Peripheral blood film. 400×400 — 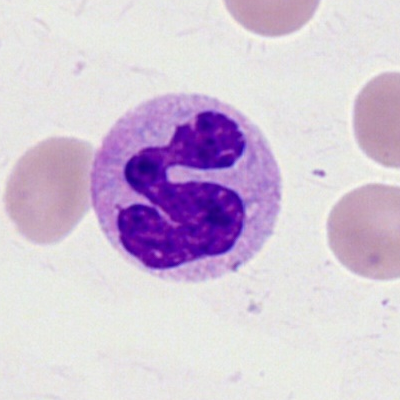Specimen: peripheral blood smear.
Classification: segmented neutrophil.